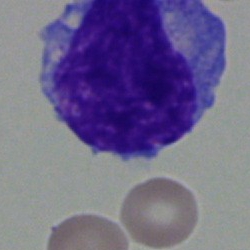 Morphology consistent with a blast.